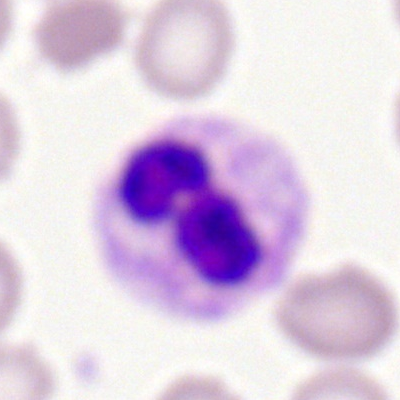
Morphology consistent with a segmented neutrophil.